Bone marrow aspirate smear
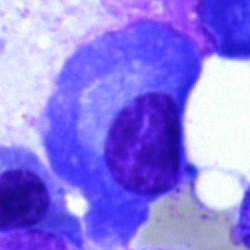 Plasmacyte.